Image size 250×250 · bone marrow smear · cropped around one cell.
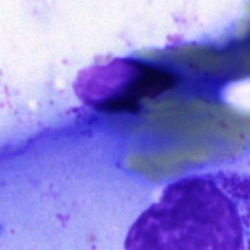

Specimen: bone marrow aspirate smear.
Cell type: artefact.